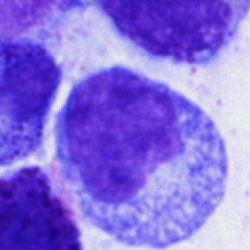

The cell shown is a promyelocyte.